Bone marrow aspirate smear. 250×250 px: 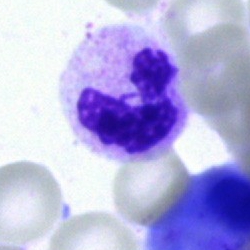Morphology consistent with a segmented neutrophil.